40× oil immersion; field centered on one cell; bone marrow smear.
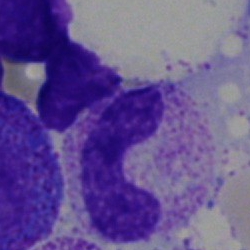

The classification is stab cell.